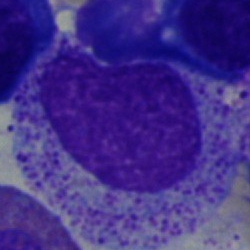

Cell at the center identified as a myelocyte.